Bone marrow smear. MGG-stained:
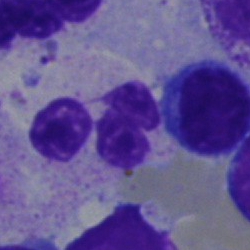
Morphology consistent with a segmented neutrophil.